40× objective, oil immersion · bone marrow smear:
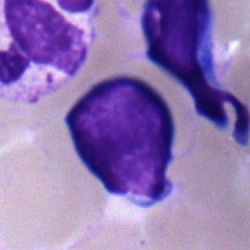
Morphological class — lymphocyte.